Bone marrow smear
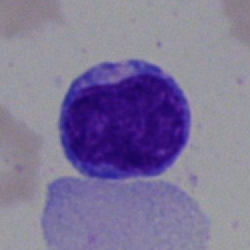 Morphology consistent with a blast cell.